Bone marrow smear · 250×250 — 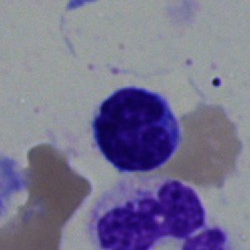Cell: lymphocyte.